Peripheral blood film. Romanowsky-stained — 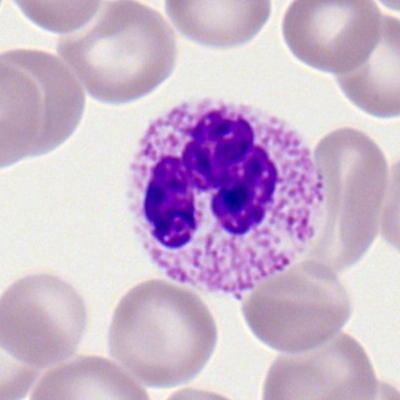 This is a polymorphonuclear neutrophil.